Bone marrow aspirate smear.
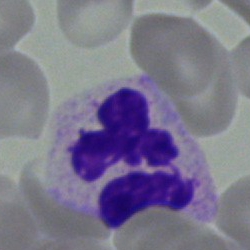 Q: What type of cell is this?
A: A segmented neutrophil.